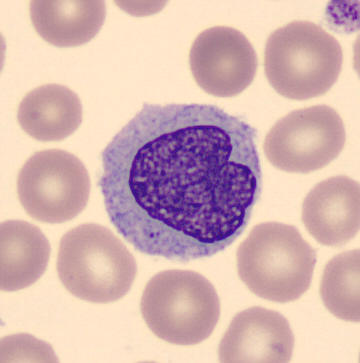
Q: Which cell type is shown here?
A: It is a monocyte.